Bone marrow smear
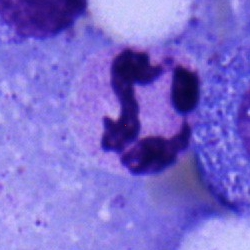 A segmented neutrophil.